Bone marrow aspirate smear.
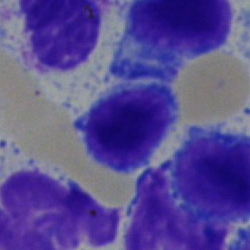

Cell = lymphocyte.